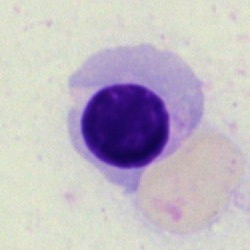Cell: nucleated red cell.